Bone marrow smear
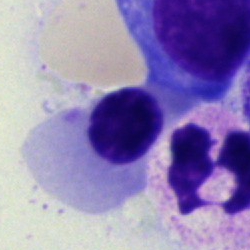
Morphology — nucleated red blood cell.